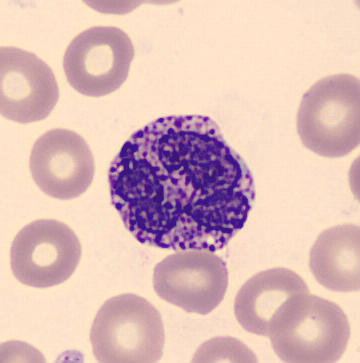Peripheral blood smear. Q: What cell is this?
A: This is a basophil.